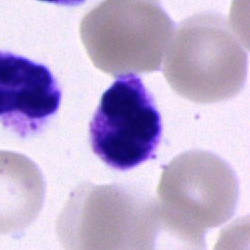Neutrophil (segmented).